Bone marrow aspirate smear; single-cell crop.
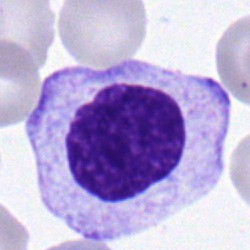Showing a myelocyte.